Bone marrow aspirate smear:
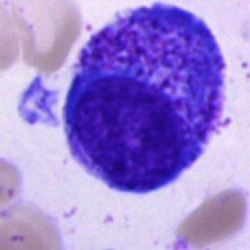Morphology → promyelocyte.